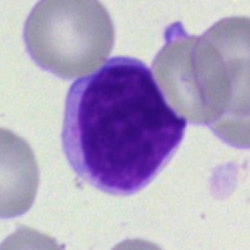The classification is lymphocyte.